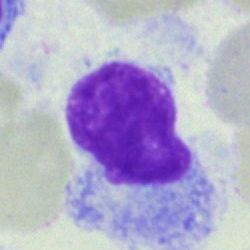 Cell — hairy cell.